Bone marrow aspirate smear:
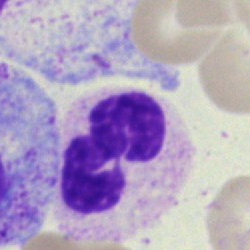 Classification: neutrophil (segmented).